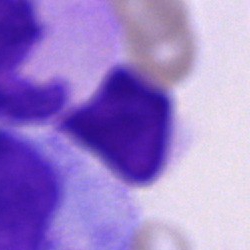

Specimen: bone marrow smear.
Cell type: unidentifiable cell.